250×250; bone marrow smear: 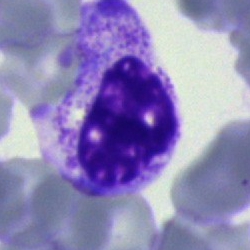

The classification is myelocyte.